Bone marrow aspirate smear: 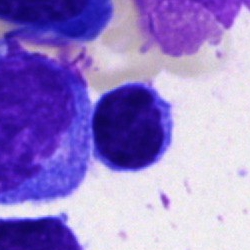
Q: What cell is this?
A: Lymphocyte.